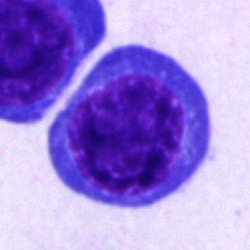
Classification — erythroblast.